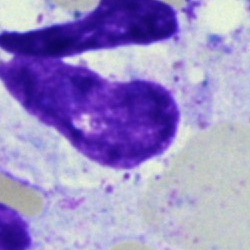
Morphology consistent with an artifact.